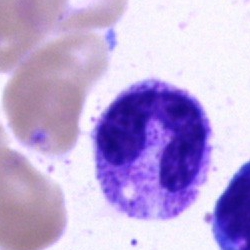 The cell type is stab cell.